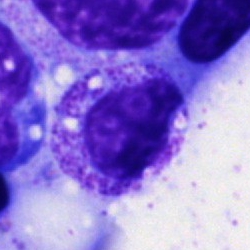
Cell: myelocyte.